Pappenheim-stained. 40× oil immersion. Bone marrow smear
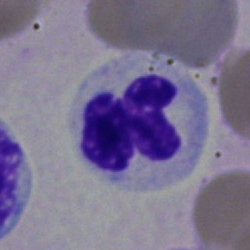 Impression → segmented neutrophil.